May-Grünwald-Giemsa/Pappenheim stain. Bone marrow aspirate smear:
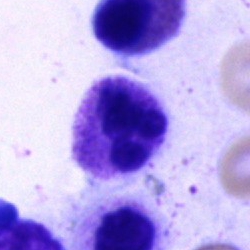 Showing a segmented neutrophil.